Bone marrow aspirate smear: 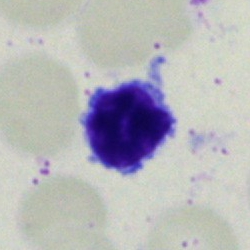

Cell type = lymphocyte.